Bone marrow aspirate smear:
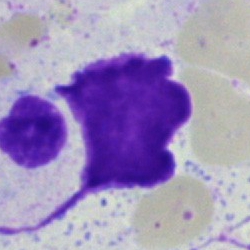Artifact.